Bone marrow smear.
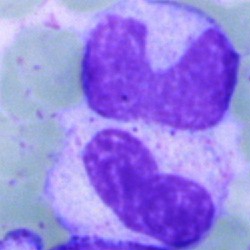 {"cell_type": "band-form neutrophil", "lineage": "myeloid"}